Cropped around one cell · bone marrow smear:
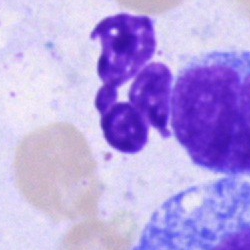

Specimen: bone marrow aspirate smear.
Cell: polymorphonuclear neutrophil.